Bone marrow aspirate smear.
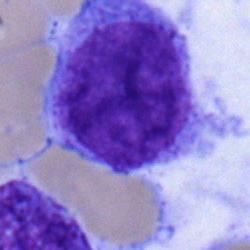

A blast cell.